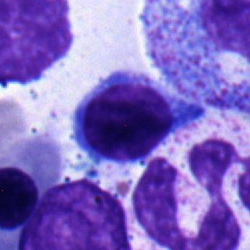Morphological class — lymphocyte.